400 by 400 pixels. Peripheral blood smear:
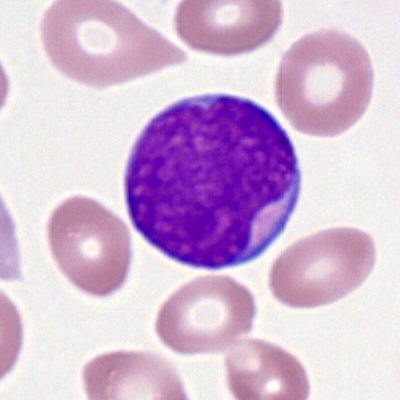
Morphological class: myeloid blast.